Bone marrow smear
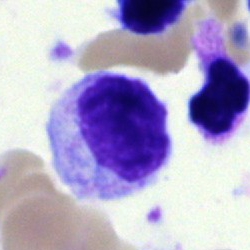
The cell shown is a myelocyte.